Bone marrow smear; brightfield, 40× oil-immersion objective:
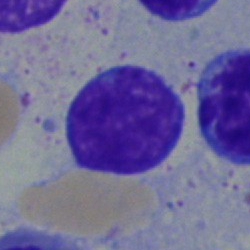
Morphology consistent with a lymphocyte.